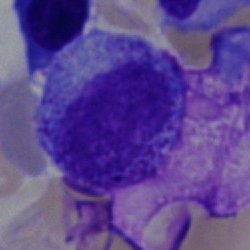 Q: What type of cell is this?
A: A progranulocyte.